Peripheral blood smear. Image size 400×400. 100× objective, oil immersion.
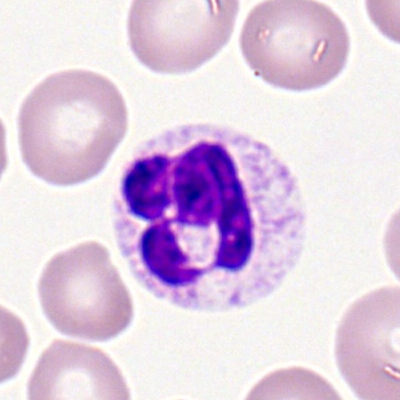
{"cell_type": "polymorphonuclear neutrophil"}